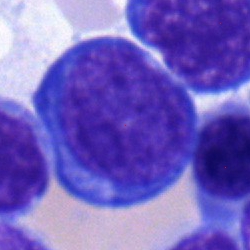Morphological class — proerythroblast.